Bone marrow smear:
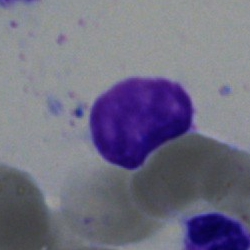
{"cell_type": "artifact"}